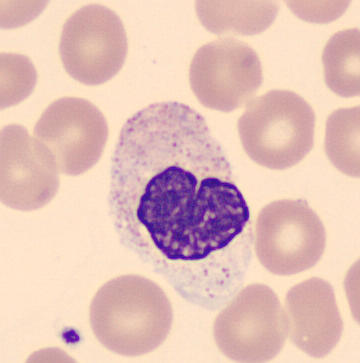 Specimen: peripheral blood smear.
Classification: metamyelocyte.